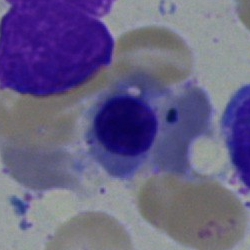 Morphology consistent with a nucleated red cell.